Bone marrow smear — 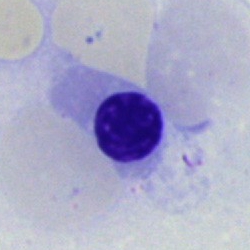Nucleated red blood cell.